Peripheral blood smear. Romanowsky-type stain — 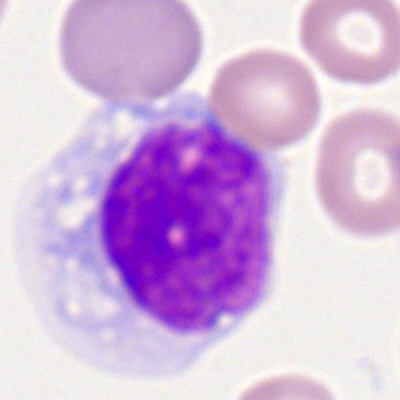

Q: What is shown here?
A: This is a monocyte.